Cropped around one cell · peripheral blood film.
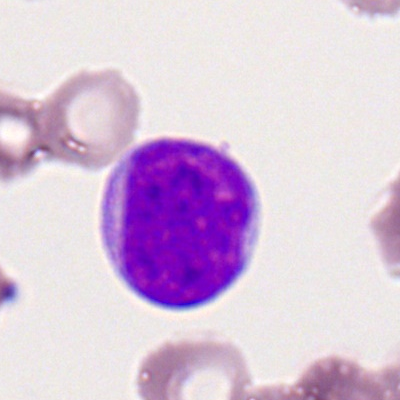

Q: Identify the cell.
A: This is a myeloid blast.